Cropped around one cell · bone marrow aspirate smear · May-Grünwald-Giemsa stain
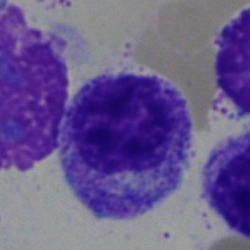

Cell = myelocyte.